Image size 250×250; bone marrow smear; 40× objective, oil immersion — 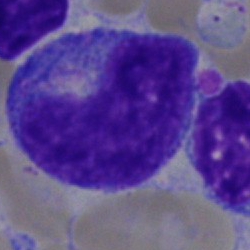
Cell at the center identified as a progranulocyte.